Peripheral blood film; M8 digital microscope (Precipoint), 100× oil immersion: 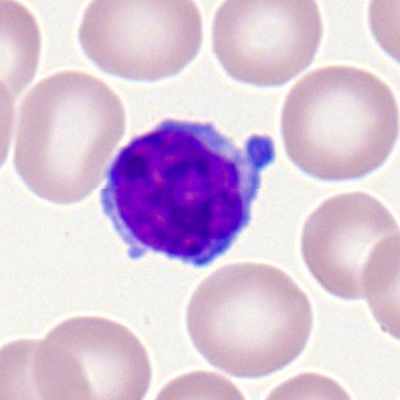 Cell type: lymphocyte.